400 by 400 pixels. 100× oil immersion, 14.14 px/µm. Peripheral blood film — 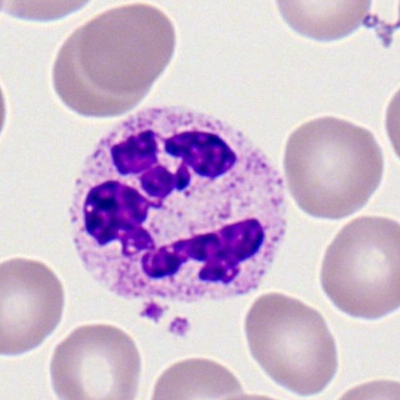 Cell type = segmented neutrophil.